Peripheral blood smear: 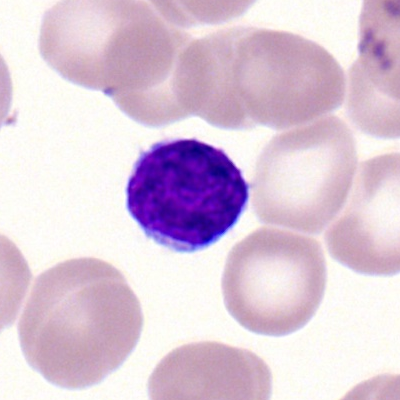 Classification — typical lymphocyte.